Bone marrow smear: 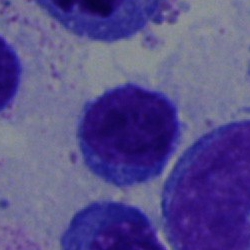
Lymphocyte.